Peripheral blood smear.
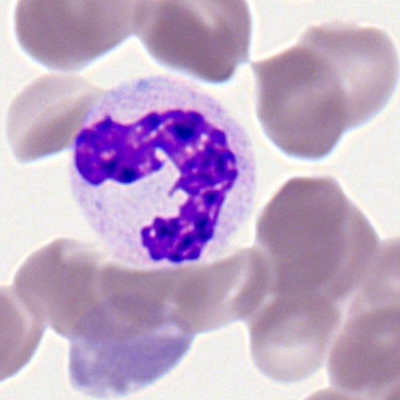

Classification: segmented neutrophil.